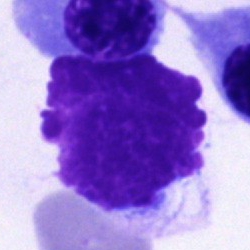 The classification is artifact.